Bone marrow smear
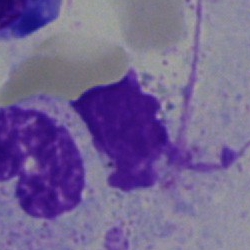Cell at the center identified as an artefact.